Image size 250×250; bone marrow aspirate smear; cell of interest centered in the field — 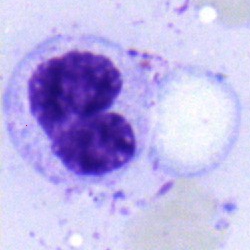A neutrophil (band).